Bone marrow aspirate smear. Pappenheim-stained: 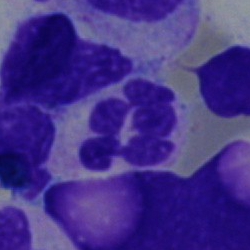 Specimen: bone marrow aspirate smear.
Cell: segmented neutrophil.